Bone marrow smear — 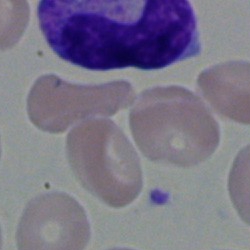 Specimen: bone marrow smear.
Morphological class: stab cell.
Lineage: myeloid.